Peripheral blood film — 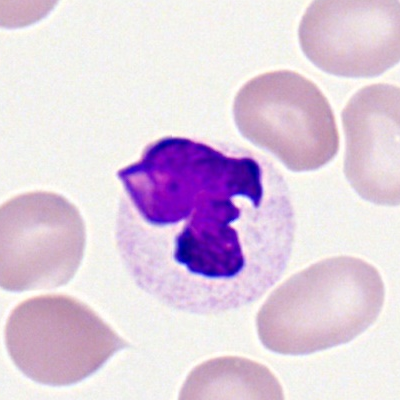 Morphology consistent with a polymorphonuclear neutrophil.